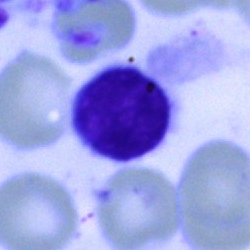Specimen: bone marrow aspirate smear.
Cell: lymphocyte.
Lineage: lymphoid.